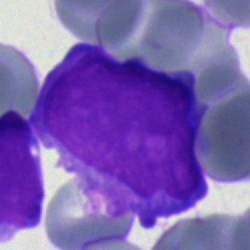
Specimen: bone marrow aspirate smear.
Cell type: blast.